Bone marrow aspirate smear — 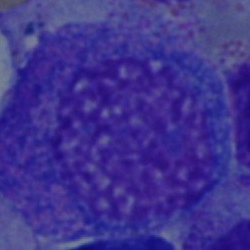
Cell = promyelocyte.